May-Grünwald-Giemsa/Pappenheim stain · bone marrow smear: 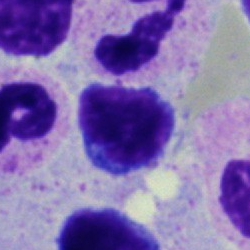
Morphological class = lymphocyte.